Bone marrow smear — 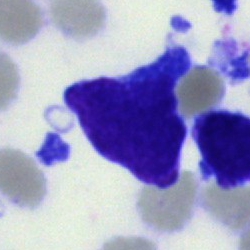The classification is blast.